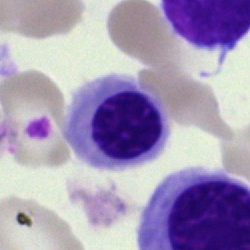 Specimen: bone marrow smear.
Cell: normoblast.